Bone marrow aspirate smear.
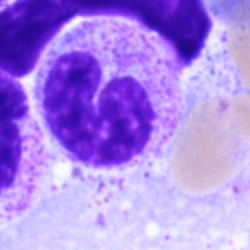 Morphological class — stab cell.